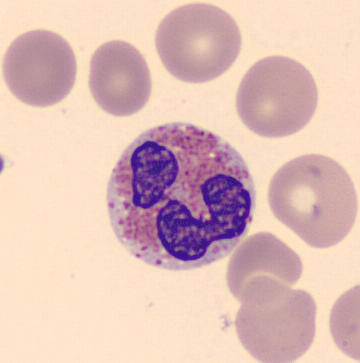 Impression — eosinophilic granulocyte.
Peripheral blood smear. May Grünwald-Giemsa stain.